Romanowsky-type stain. Peripheral blood film: 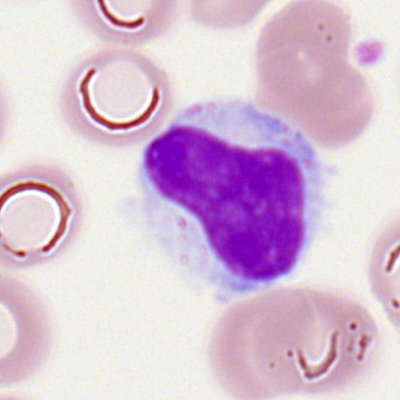
Morphology → typical lymphocyte.